Bone marrow smear: 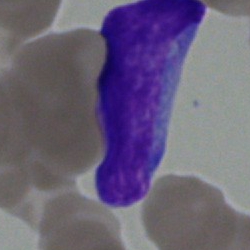Classification: blast.